Bone marrow smear:
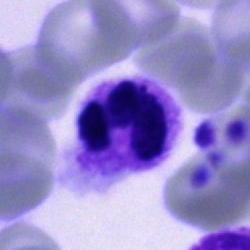

{"cell_type": "segmented neutrophil"}